Bone marrow aspirate smear: 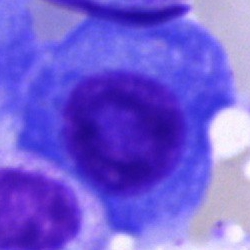Morphology consistent with a plasma cell.